400 by 400 pixels; peripheral blood smear
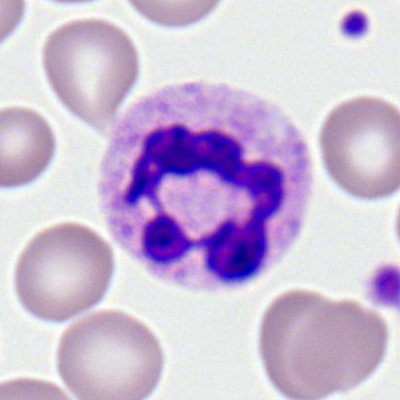
Morphological class: polymorphonuclear neutrophil.